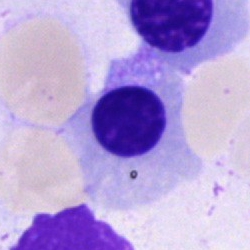

Q: Identify the cell.
A: This is a normoblast.